Field centered on one cell · 250 by 250 pixels · bone marrow smear
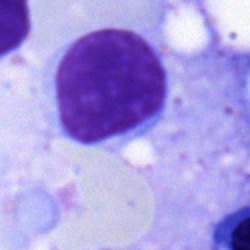

The cell shown is a lymphocyte.